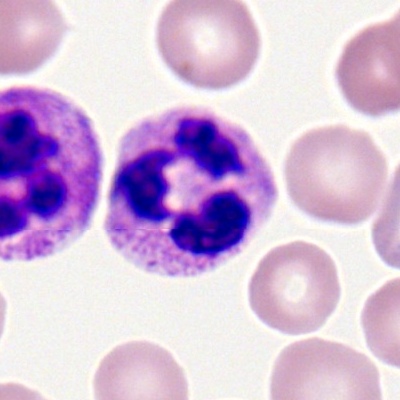Q: What cell is this?
A: Neutrophil (segmented).